Bone marrow smear. 250 by 250 pixels — 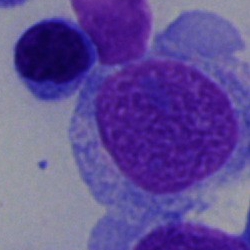
A blast.